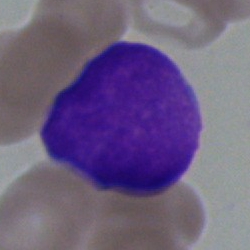This is a blast.